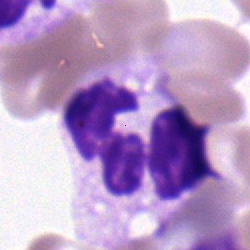 A polymorphonuclear neutrophil on a bone marrow smear.